Peripheral blood smear — 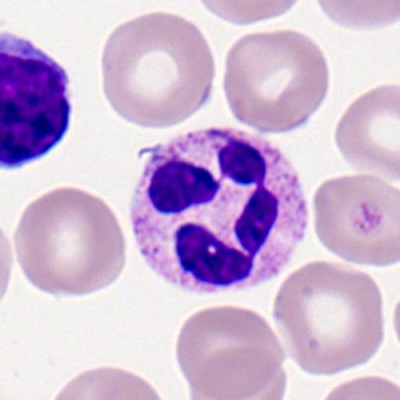

Polymorphonuclear neutrophil.